Bone marrow smear — 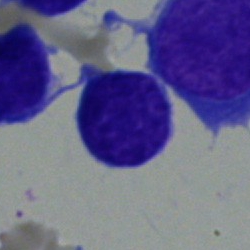

The morphological class is lymphocyte.